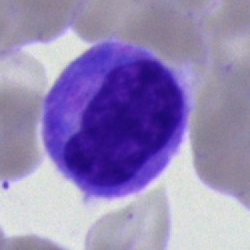A monocyte on a bone marrow smear.